Pappenheim-stained · 250 by 250 pixels · bone marrow aspirate smear.
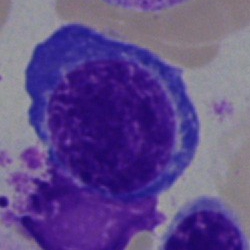The cell shown is a normoblast.